Bone marrow aspirate smear — 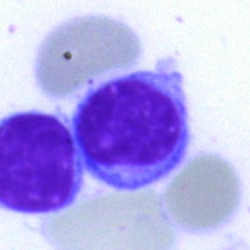

The cell shown is a lymphocyte.